Brightfield, 40× oil-immersion objective · bone marrow aspirate smear
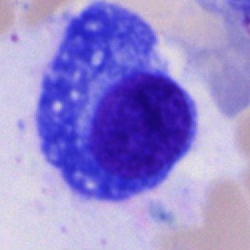 Cell type: plasmacyte.